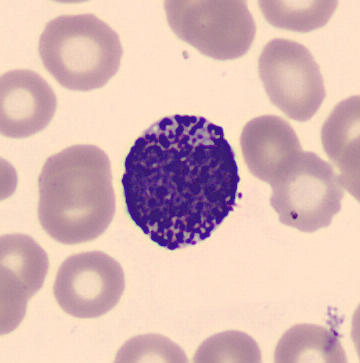

Image: Peripheral blood film. Cropped around one cell.

This is a basophil.